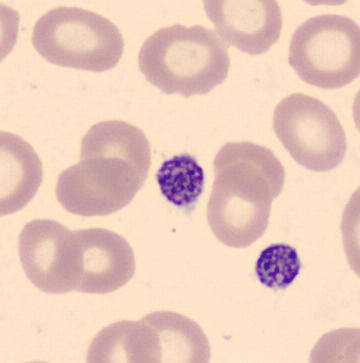Morphological class — platelet.
Image: Automated cell imaging (CellaVision DM96) · image size 360×363 · peripheral blood smear.